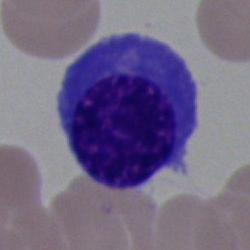 Specimen: bone marrow aspirate smear.
Classification: nucleated red cell.
Lineage: erythroid.